Bone marrow smear
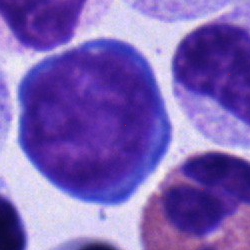
This is a proerythroblast.